Bone marrow smear. 40× objective, oil immersion
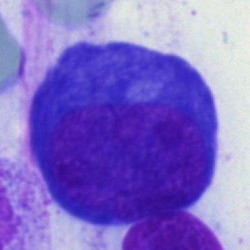

Q: What is the morphological classification of this cell?
A: Pronormoblast.